Bone marrow aspirate smear; cell of interest centered in the field; May-Grünwald-Giemsa/Pappenheim stain.
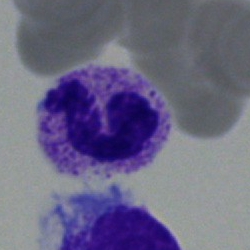
Q: Identify the cell.
A: This is a segmented neutrophil.